Bone marrow smear.
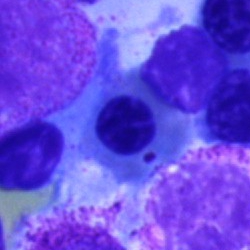The cell shown is an erythroblast.